Bone marrow smear — 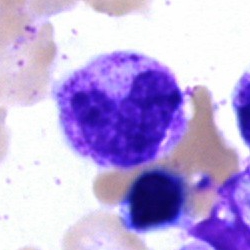

{"cell_type": "band-form neutrophil", "lineage": "myeloid"}